Bone marrow smear
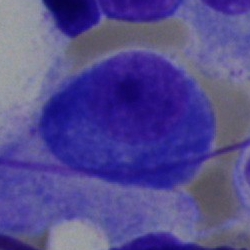 Cell at the center identified as a plasmacyte.